Bone marrow aspirate smear.
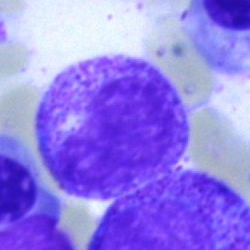Morphology — myelocyte.